Bone marrow smear — 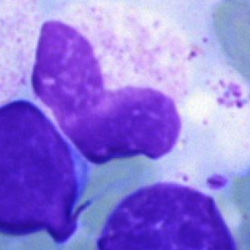

Q: Which cell type is shown here?
A: This is a band-form neutrophil.